Bone marrow aspirate smear:
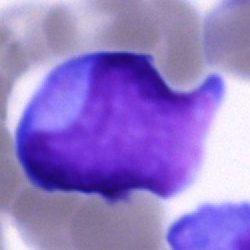
Morphological class: blast.